250×250 px · bone marrow aspirate smear:
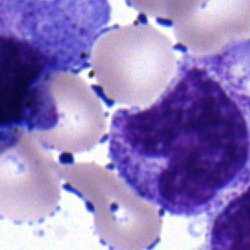Morphological class — metamyelocyte.